Bone marrow aspirate smear
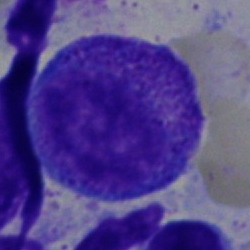

Classification = promyelocyte.